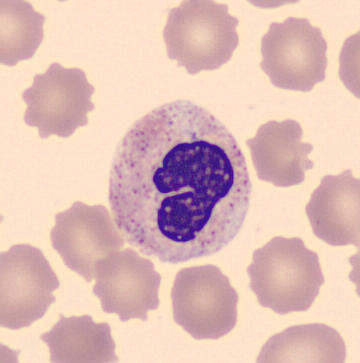
The morphological class is segmented neutrophil.
CellaVision DM96 · peripheral blood film · May Grünwald-Giemsa stain.